Bone marrow smear.
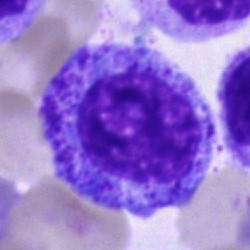
Progranulocyte.